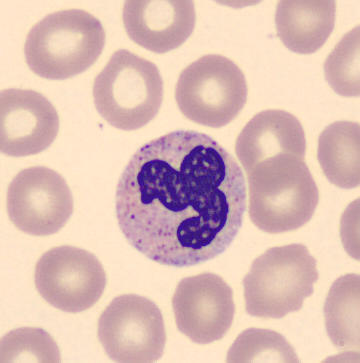
Preparation: Peripheral blood film.
This is a polymorphonuclear neutrophil.